Bone marrow aspirate smear.
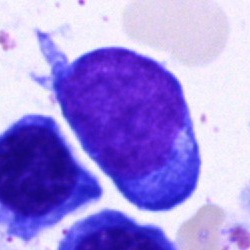

The classification is proerythroblast.